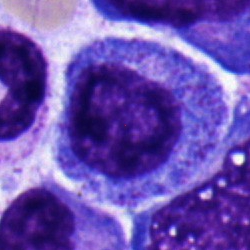Impression — progranulocyte.